Bone marrow aspirate smear · cropped around one cell.
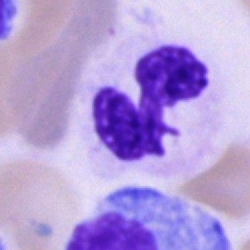Morphology — neutrophil (segmented).